Brightfield microscopy, 40× oil immersion; field centered on one cell; bone marrow smear
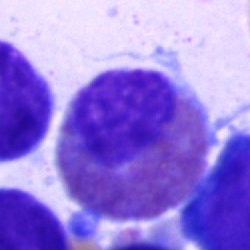

Showing an eosinophil.